400×400 px · peripheral blood smear · 100× oil immersion.
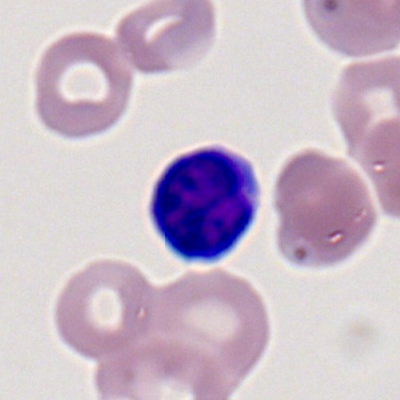 Q: What is the morphological classification of this cell?
A: It is a typical lymphocyte.